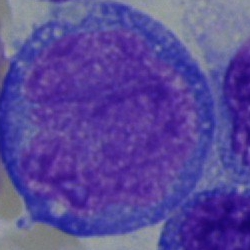Impression — blast cell.